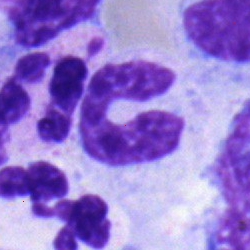
Bone marrow smear showing a band neutrophil.